Field centered on one cell; bone marrow smear.
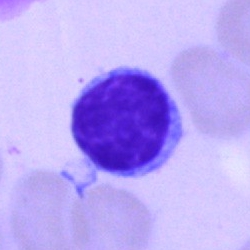Q: Identify the cell.
A: A lymphocyte.